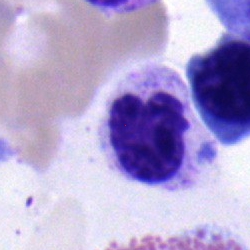

Cell type: band neutrophil.